Bone marrow smear.
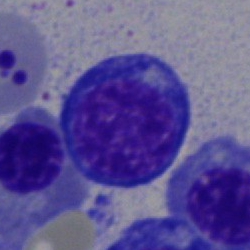The cell type is normoblast.